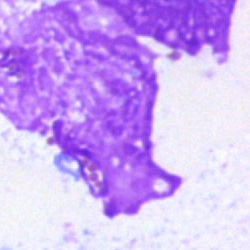 The classification is artifact.